Cell of interest centered in the field · bone marrow aspirate smear — 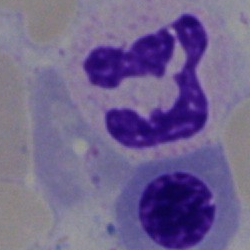This is a segmented neutrophil.